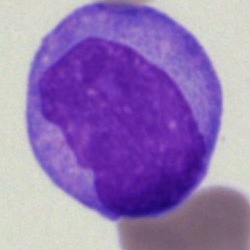Q: Identify the cell.
A: It is a blast cell.